Bone marrow aspirate smear — 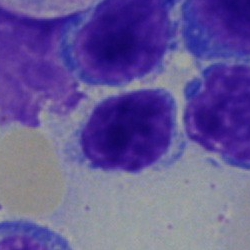

The cell shown is a lymphocyte.